Pappenheim-stained · 40× oil immersion · bone marrow smear:
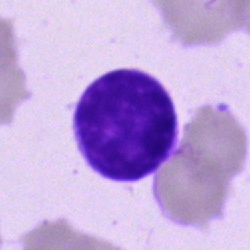A lymphocyte.